Peripheral blood smear — 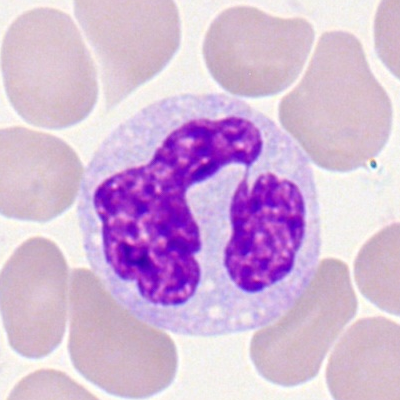

The cell shown is a monocyte.